Bone marrow aspirate smear:
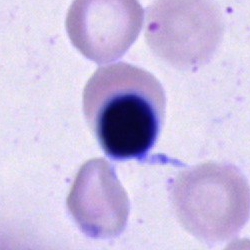The cell type is unidentifiable cell.